Single-cell crop. Bone marrow smear. 250×250 px — 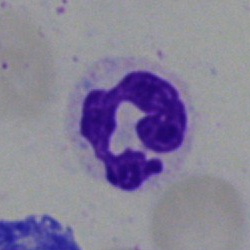 Cell at the center identified as a polymorphonuclear neutrophil.